Bone marrow aspirate smear:
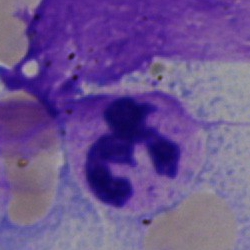

Polymorphonuclear neutrophil.